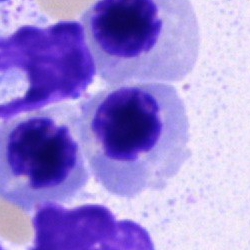Morphology consistent with an erythroblast.